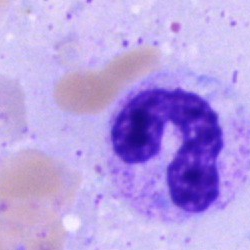

Morphological class — stab cell.